Bone marrow smear · 250 by 250 pixels: 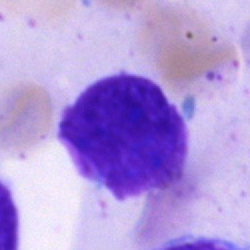 Morphology consistent with an artefact.